Bone marrow smear. May-Grünwald-Giemsa/Pappenheim stain. Cell of interest centered in the field: 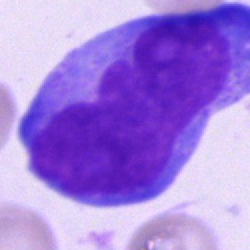 Specimen: bone marrow smear.
Cell type: blast.